May-Grünwald-Giemsa/Pappenheim stain. Bone marrow aspirate smear — 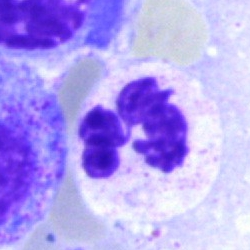
Showing a polymorphonuclear neutrophil.